250×250 · 40× objective, oil immersion · bone marrow aspirate smear — 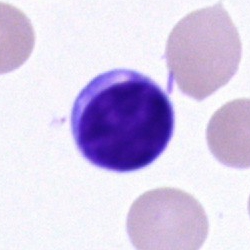 Morphology → lymphocyte.